Peripheral blood smear — 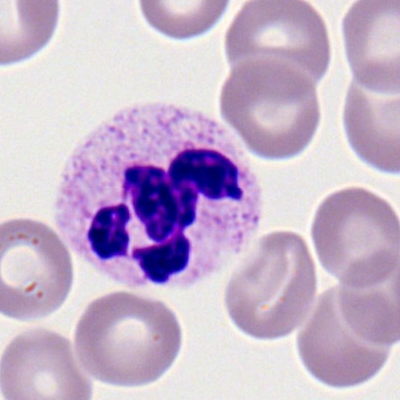Morphology consistent with a neutrophil (segmented).